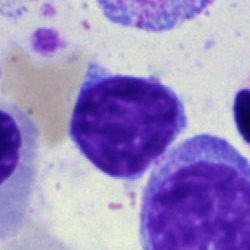
The cell shown is a lymphocyte.